250 by 250 pixels · brightfield, 40× oil-immersion objective · bone marrow aspirate smear:
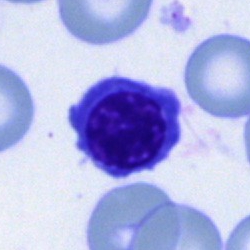

Morphological class — nucleated red cell.